Bone marrow smear:
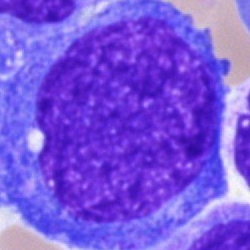Cell — blast.